Peripheral blood film · single-cell crop
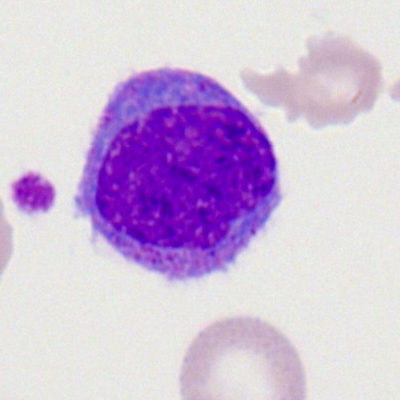 The classification is monocyte.